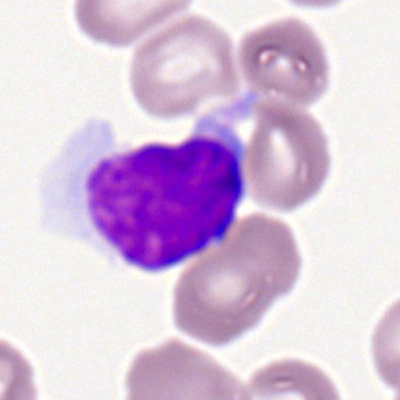The cell shown is a lymphocyte.